Single-cell crop. 250 by 250 pixels. Bone marrow aspirate smear.
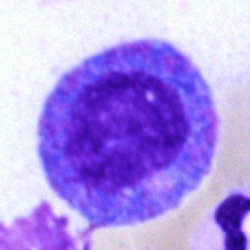Cell type = promyelocyte.